Cropped around one cell. May-Grünwald-Giemsa stain. Bone marrow smear.
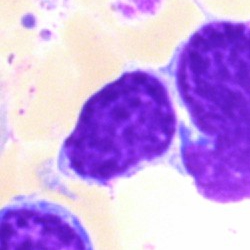

The cell shown is an artefact.